Bone marrow smear. 250×250 px.
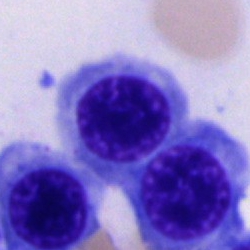 Specimen: bone marrow aspirate smear.
Morphological class: nucleated red blood cell.
Lineage: erythroid.